Bone marrow smear:
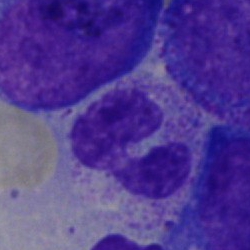
Morphology → neutrophil (segmented).